Bone marrow aspirate smear: 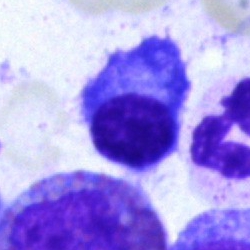
Impression — plasmacyte.